Bone marrow smear — 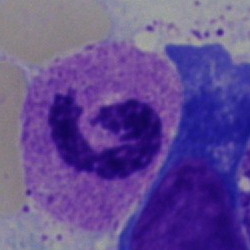

Neutrophil (segmented).